May-Grünwald-Giemsa/Pappenheim stain · bone marrow smear — 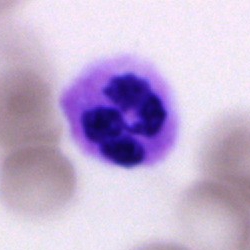Cell — polymorphonuclear neutrophil.